Peripheral blood film:
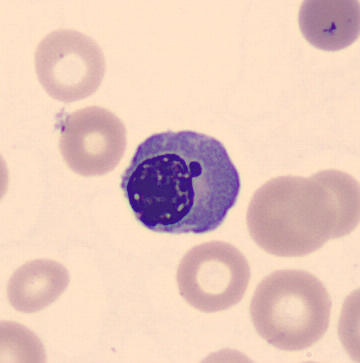 Morphology consistent with a nucleated red blood cell.